Peripheral blood smear:
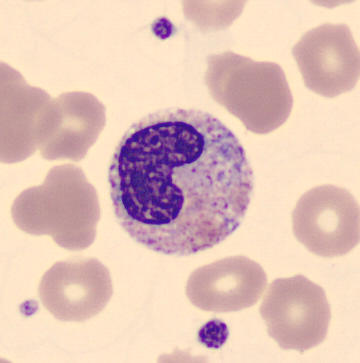
This is a stab cell.